Brightfield microscopy, 40× oil immersion; bone marrow aspirate smear; 250 by 250 pixels:
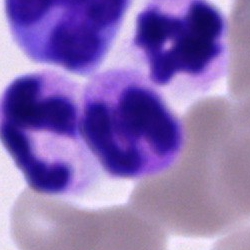
Morphology → segmented neutrophil.